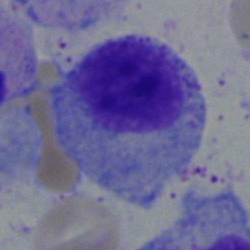 Q: Which cell type is shown here?
A: A myelocyte.